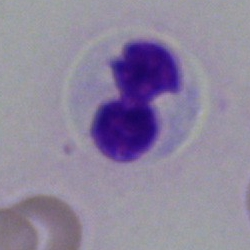

This is a polymorphonuclear neutrophil.